250×250 · brightfield, 40× oil-immersion objective · bone marrow smear
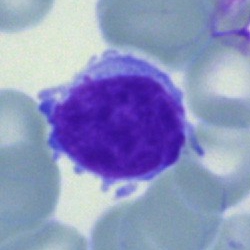 Showing a lymphocyte.